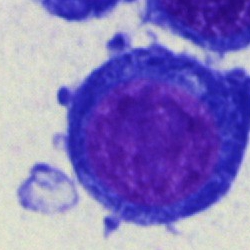 A normoblast on a bone marrow smear.